Bone marrow aspirate smear
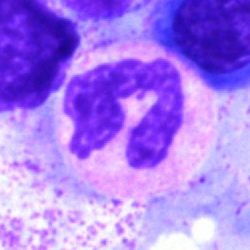 Polymorphonuclear neutrophil.